Cell of interest centered in the field. Bone marrow smear:
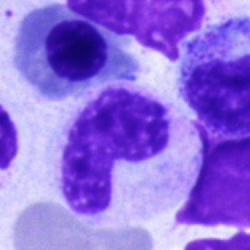
Q: What is shown here?
A: This is a stab cell.